400×400 px; peripheral blood smear; M8 digital microscope (Precipoint), 100× oil immersion.
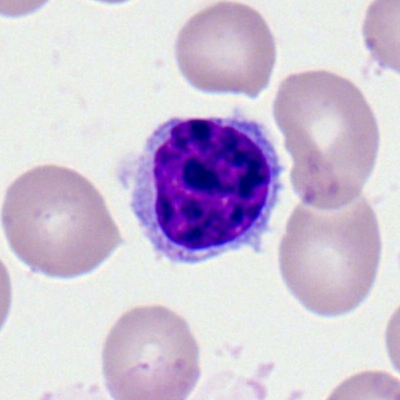Cell — lymphocyte.